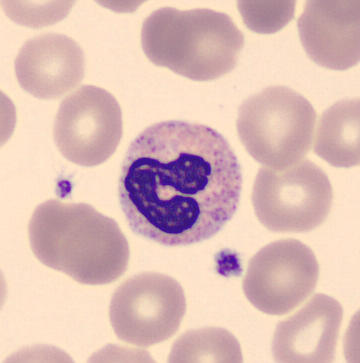Morphology → neutrophil (band). Image: Peripheral blood film. Single-cell crop. May-Grünwald-Giemsa-stained.